Bone marrow smear. 40× objective, oil immersion:
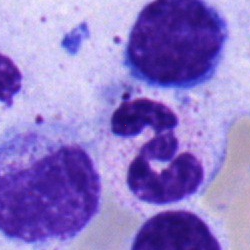The classification is neutrophil (segmented).